Bone marrow aspirate smear: 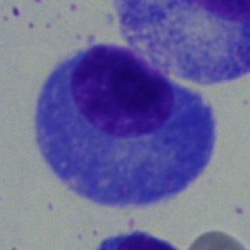

Morphology → plasma cell.